Bone marrow aspirate smear.
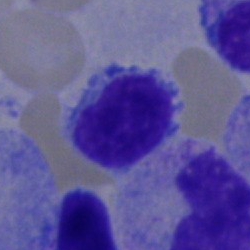 {"cell_type": "lymphocyte", "lineage": "lymphoid"}